Bone marrow smear:
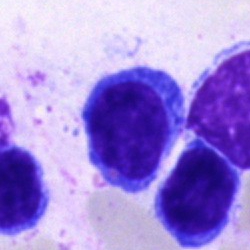The cell shown is a lymphocyte.